Bone marrow smear:
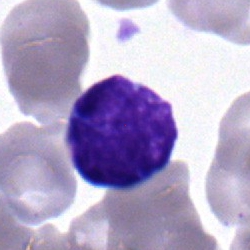Morphology consistent with a lymphocyte.